Bone marrow smear
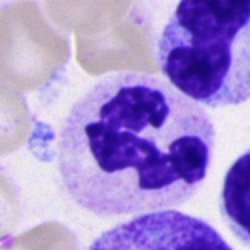 Q: What is the morphological classification of this cell?
A: A neutrophil (segmented).